Bone marrow aspirate smear. 250×250 px: 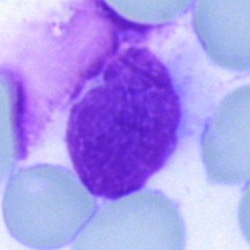

Cell type = artefact.